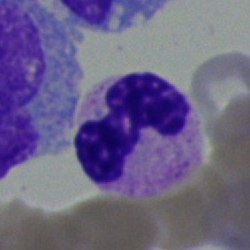 Specimen: bone marrow aspirate smear.
Morphological class: polymorphonuclear neutrophil.
Lineage: myeloid.